Bone marrow smear.
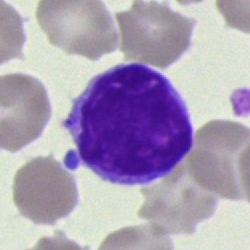
Morphological class — lymphocyte.